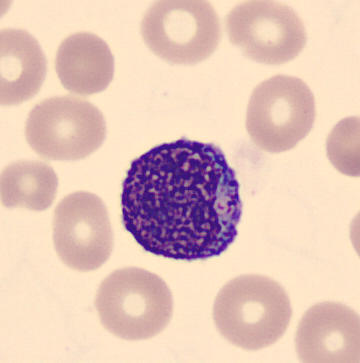Progranulocyte. Image: CellaVision DM96 digital cell image; cell of interest centered in the field; peripheral blood film.